Bone marrow smear — 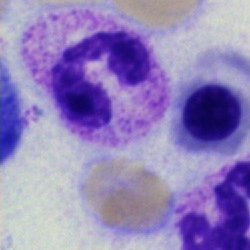
Morphological class — polymorphonuclear neutrophil.